Bone marrow aspirate smear: 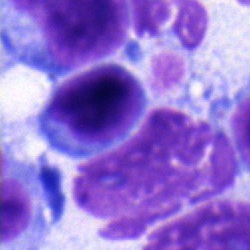

Morphology consistent with a lymphocyte.